Bone marrow aspirate smear
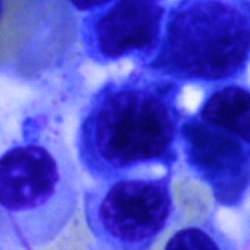

Classification: erythroblast.